Bone marrow smear — 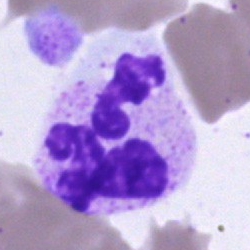 Polymorphonuclear neutrophil.